Bone marrow smear.
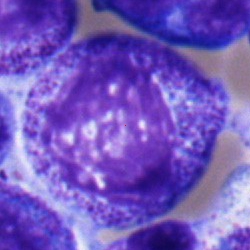
Specimen: bone marrow aspirate smear.
Cell type: myelocyte.
Lineage: myeloid.